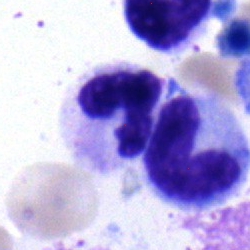
Q: What cell is this?
A: A neutrophil (segmented).